Bone marrow smear. 250 by 250 pixels
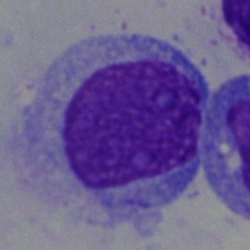
An unidentifiable cell.